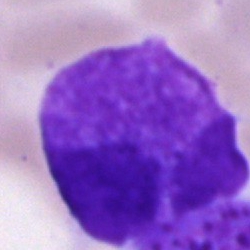Q: What cell is this?
A: Blast cell.